Bone marrow aspirate smear · 40× oil immersion · 250 by 250 pixels.
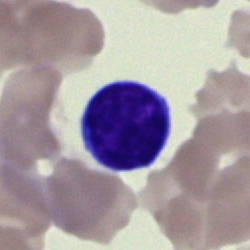

A lymphocyte.